Pappenheim-stained; bone marrow smear; 40× objective, oil immersion: 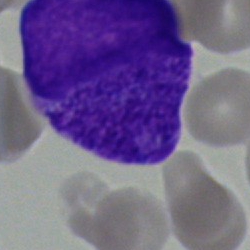
Cell type — blast.